Field centered on one cell · bone marrow smear
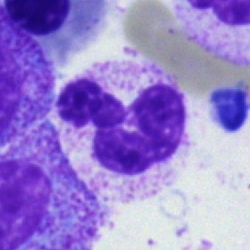{"cell_type": "segmented neutrophil"}